Bone marrow aspirate smear. May-Grünwald-Giemsa stain. Cell of interest centered in the field
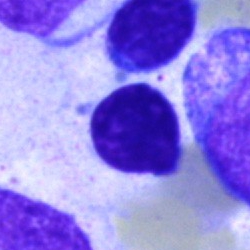

Showing an artefact.